40× oil immersion; bone marrow aspirate smear; 250×250 px.
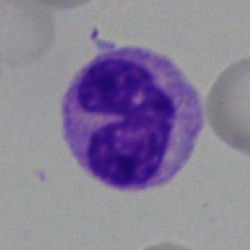Q: What is shown here?
A: It is a band neutrophil.